MGG-stained. Bone marrow smear. Cell of interest centered in the field — 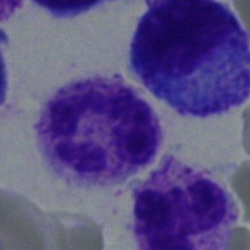
Classification — neutrophil (segmented).